Cropped around one cell; bone marrow aspirate smear; 250×250.
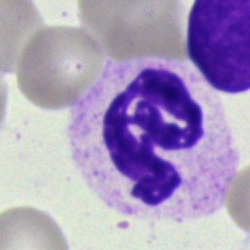 Morphology — neutrophil (segmented).